Peripheral blood smear:
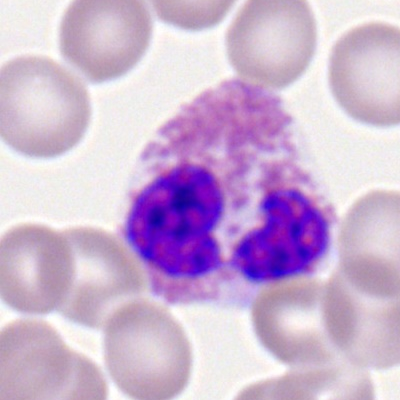 Morphology — eosinophilic granulocyte.